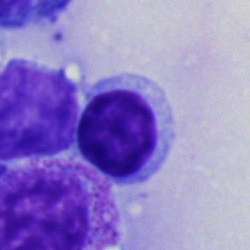
The cell shown is a lymphocyte.